CellaVision DM96; image size 360×363; peripheral blood film.
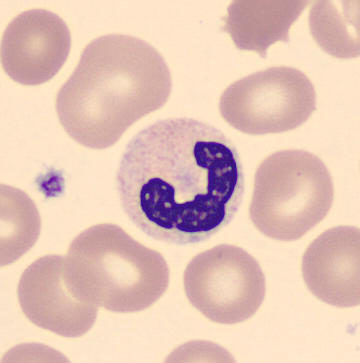 A stab cell.